Bone marrow aspirate smear. Cell of interest centered in the field.
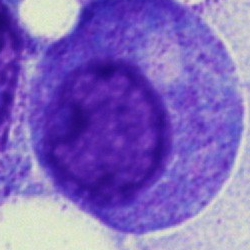Morphology consistent with a progranulocyte.